Peripheral blood smear: 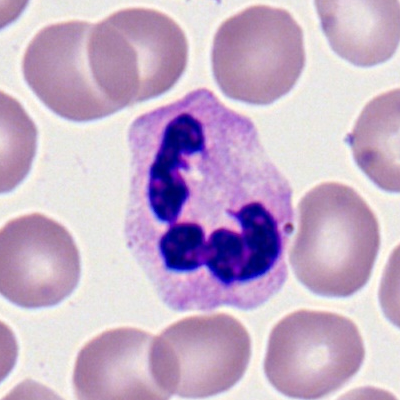
Segmented neutrophil.